Bone marrow smear: 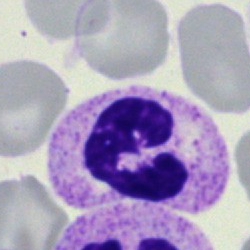 Cell at the center identified as a segmented neutrophil.